Bone marrow aspirate smear
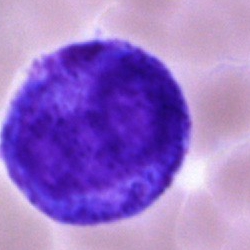 Q: Which cell type is shown here?
A: Blast.